Bone marrow aspirate smear
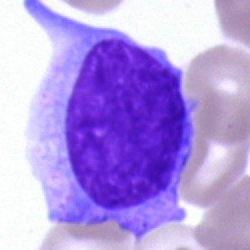
Cell type = blast cell.